Bone marrow smear — 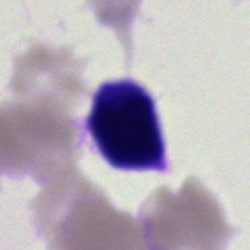 Specimen: bone marrow aspirate smear.
Cell: artifact.